Bone marrow aspirate smear:
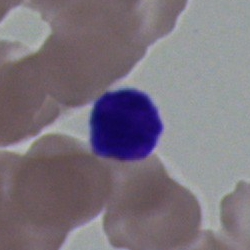 Cell type: lymphocyte.